May-Grünwald-Giemsa/Pappenheim stain · bone marrow aspirate smear: 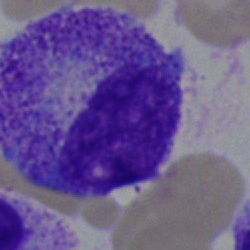
Q: Identify the cell.
A: This is a myelocyte.